Bone marrow smear · 250×250: 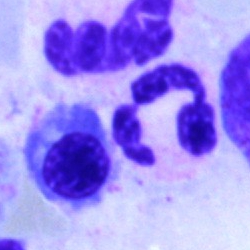

The morphological class is polymorphonuclear neutrophil.